Bone marrow aspirate smear:
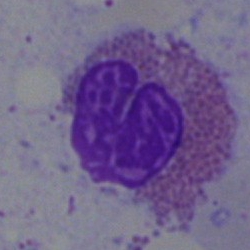
The classification is eosinophil.